Bone marrow aspirate smear. Pappenheim-stained. 40× objective, oil immersion:
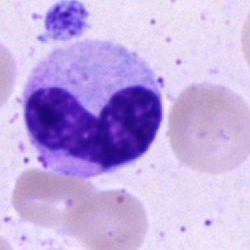This is a stab cell.